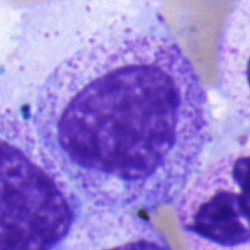

Impression — myelocyte.